Bone marrow aspirate smear.
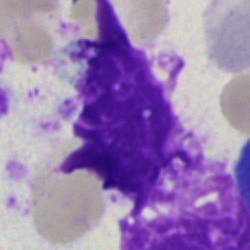 Cell at the center identified as an artefact.